40× oil immersion; bone marrow smear; May-Grünwald-Giemsa/Pappenheim stain — 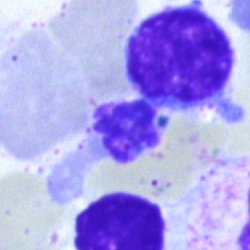

Q: What is shown here?
A: Artifact.